Cropped around one cell; bone marrow smear; May-Grünwald-Giemsa stain.
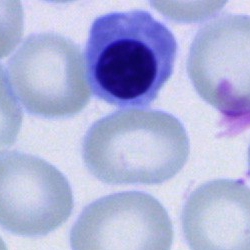
A nucleated red cell.